May-Grünwald-Giemsa stain; bone marrow aspirate smear
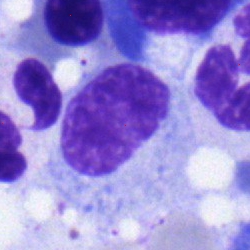Specimen: bone marrow aspirate smear.
Cell type: metamyelocyte.
Lineage: myeloid.